Bone marrow aspirate smear. Image size 250×250. Brightfield, 40× oil-immersion objective.
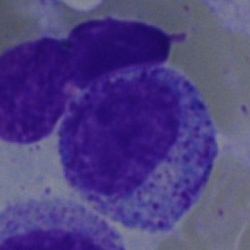 The cell type is progranulocyte.